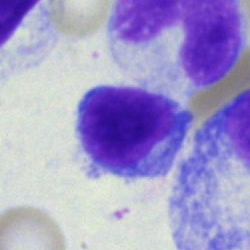The cell is lymphocyte.